Peripheral blood smear; field centered on one cell
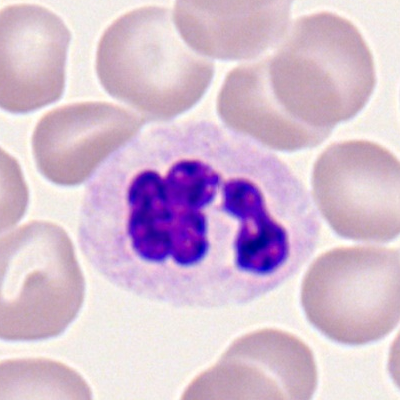
Impression → segmented neutrophil.